May-Grünwald-Giemsa/Pappenheim stain; bone marrow aspirate smear; 40× objective, oil immersion:
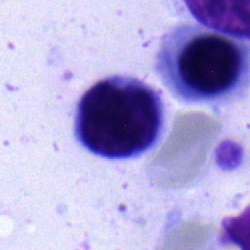
Q: What cell is this?
A: It is a lymphocyte.